Peripheral blood smear — 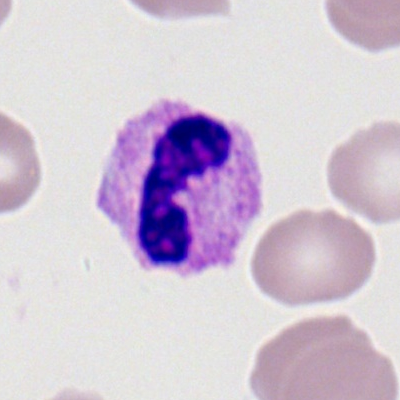Classification — polymorphonuclear neutrophil.